Peripheral blood smear: 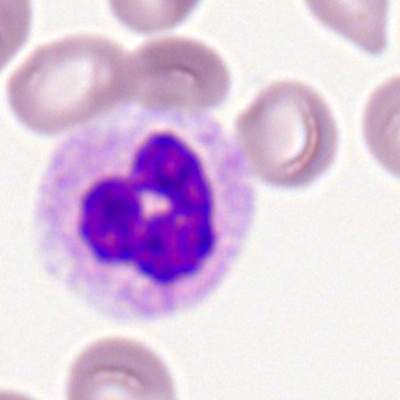Morphological class — segmented neutrophil.